Bone marrow smear: 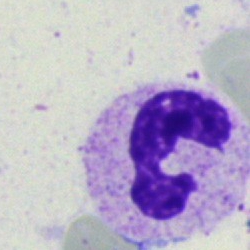
The cell shown is a segmented neutrophil.